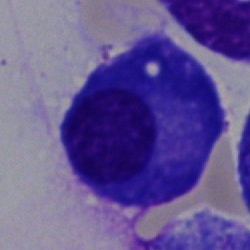A plasma cell on a bone marrow smear.